Bone marrow smear:
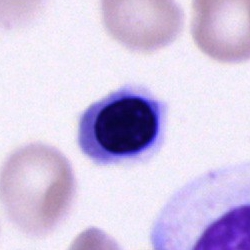Impression — nucleated red blood cell.